Bone marrow aspirate smear.
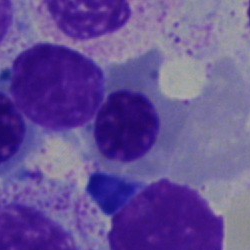Impression → normoblast.